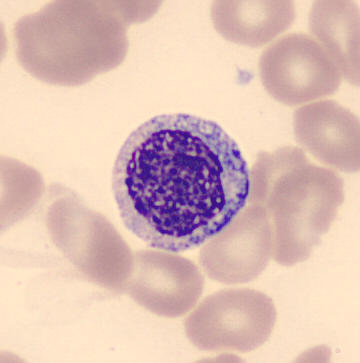
A myelocyte. 360 by 363 pixels; peripheral blood film.